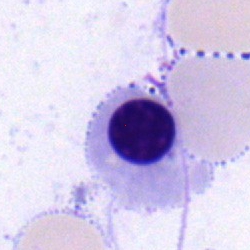Q: What is shown here?
A: It is a normoblast.